MGG-stained. Bone marrow aspirate smear. Brightfield microscopy, 40× oil immersion — 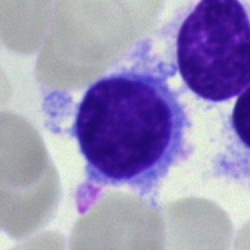{"cell_type": "hairy cell", "lineage": "lymphoid"}